Bone marrow smear: 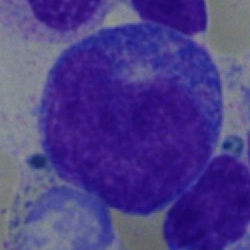

This is a progranulocyte.